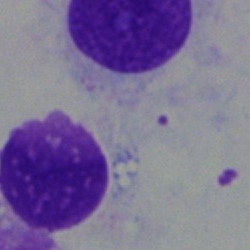

Cell at the center identified as an artifact.